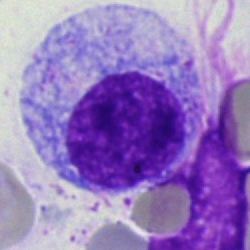
Cell type — myelocyte.